Field centered on one cell; bone marrow smear — 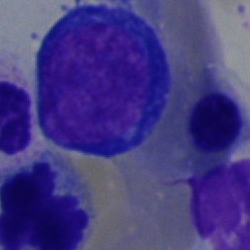

Impression — pronormoblast.